Bone marrow aspirate smear.
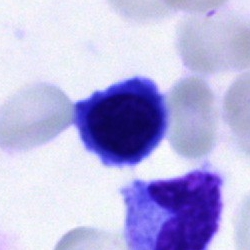 Morphological class = normoblast.